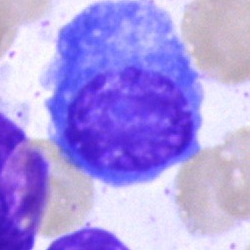Q: What type of cell is this?
A: A plasma cell.